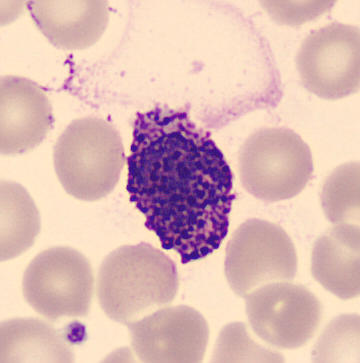 The morphological class is basophil.